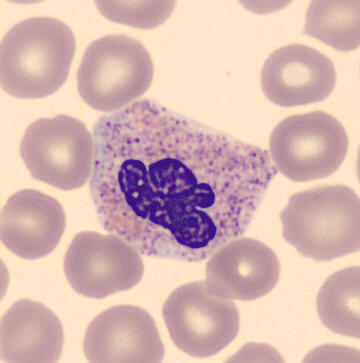

Acquisition: Peripheral blood smear · MGG-stained.

Cell at the center identified as a segmented neutrophil.